Bone marrow smear. Brightfield, 40× oil-immersion objective. May-Grünwald-Giemsa stain
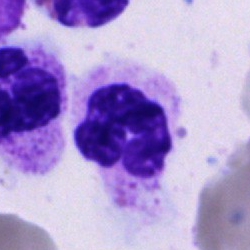Impression — segmented neutrophil.